Bone marrow smear: 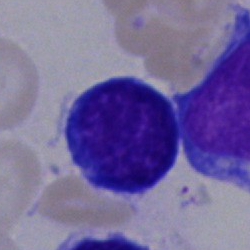 Showing a lymphocyte.